Bone marrow aspirate smear · cell of interest centered in the field — 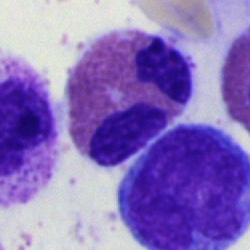Cell at the center identified as an eosinophilic granulocyte.